Bone marrow smear; Pappenheim-stained — 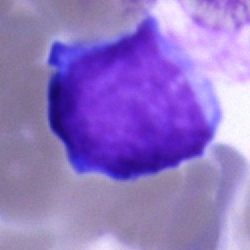 Cell: blast cell.